Bone marrow aspirate smear: 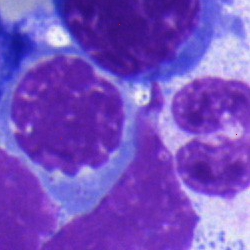 Morphological class — neutrophil (segmented).